Bone marrow smear. 40× objective, oil immersion.
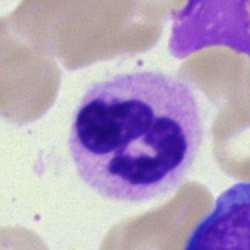 Showing a polymorphonuclear neutrophil.